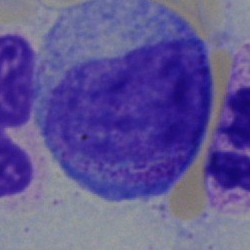 Morphology → promyelocyte.